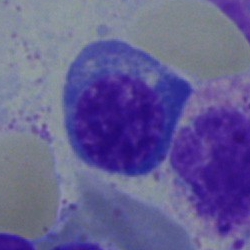

Nucleated red blood cell.